250×250. May-Grünwald-Giemsa stain. Bone marrow aspirate smear.
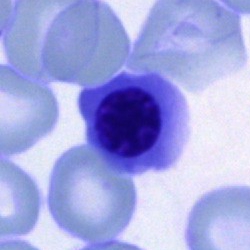This is an erythroblast.